Bone marrow aspirate smear: 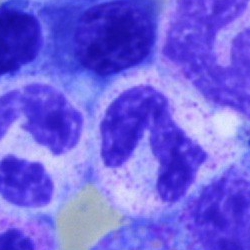Specimen: bone marrow smear.
Cell: neutrophil (segmented).